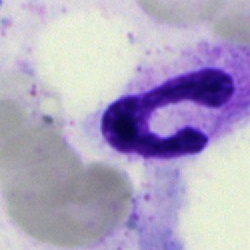

Classification = polymorphonuclear neutrophil.